250×250; bone marrow aspirate smear; brightfield microscopy, 40× oil immersion.
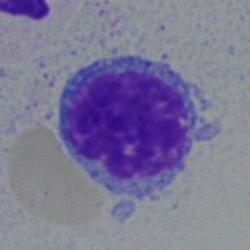

{"cell_type": "lymphocyte", "lineage": "lymphoid"}